Bone marrow aspirate smear: 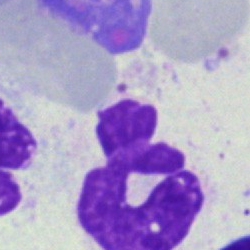
Q: Identify the cell.
A: It is a neutrophil (segmented).